Bone marrow aspirate smear — 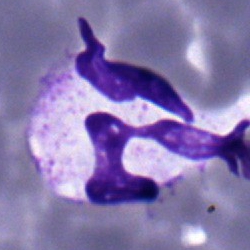

Q: What is shown here?
A: This is a neutrophil (segmented).